Bone marrow aspirate smear
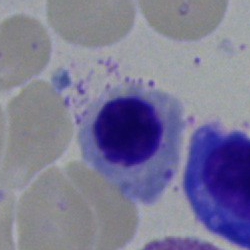 Impression → normoblast.